250×250. Bone marrow aspirate smear
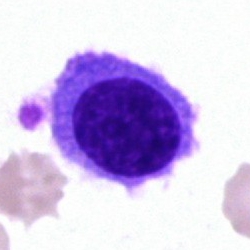Q: What cell is this?
A: It is a hairy cell.